Bone marrow smear:
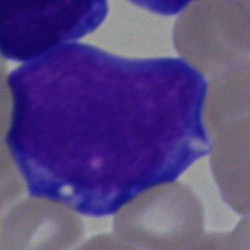Showing a blast.